Bone marrow aspirate smear — 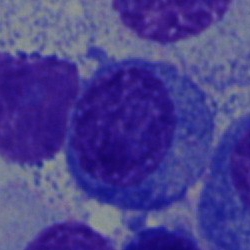The classification is plasma cell.